Bone marrow aspirate smear.
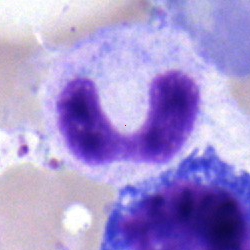 Impression — neutrophil (band).